Bone marrow smear:
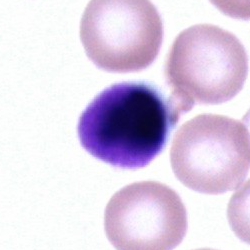
An unidentifiable cell.